MGG-stained. 40× oil immersion. Bone marrow smear: 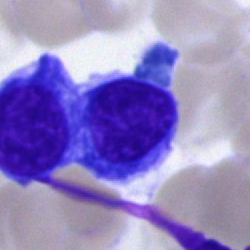Specimen: bone marrow smear.
Cell: normoblast.
Lineage: erythroid.